Bone marrow smear; 40× oil immersion; May-Grünwald-Giemsa stain
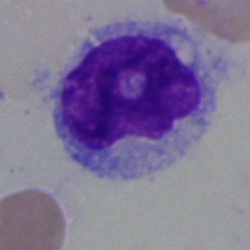 {"cell_type": "lymphocyte", "lineage": "lymphoid"}